250×250 px. Bone marrow smear: 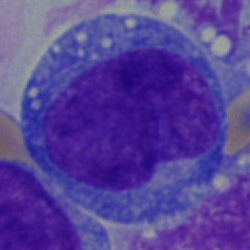 A blast cell.